Bone marrow aspirate smear:
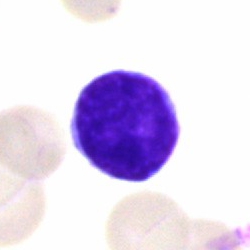 Impression → lymphocyte.